Bone marrow aspirate smear
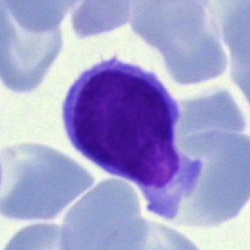
Showing a lymphocyte.